Bone marrow aspirate smear.
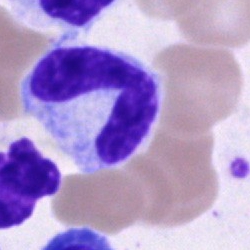 Stab cell.